Bone marrow smear.
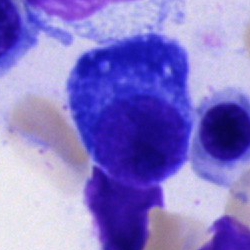
Morphological class = plasma cell.